Bone marrow smear · 40× oil immersion:
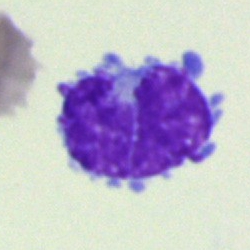 Cell type = lymphocyte.